Bone marrow smear; brightfield, 40× oil-immersion objective — 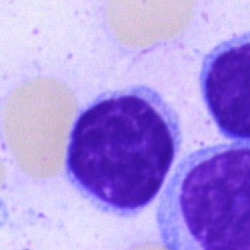A lymphocyte.